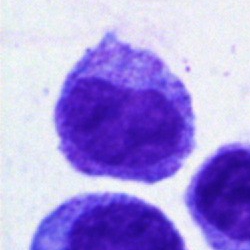

Morphological class: myelocyte.